Bone marrow aspirate smear
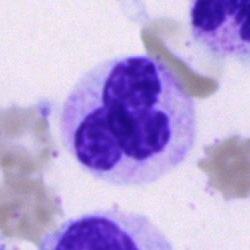
Showing an eosinophil.